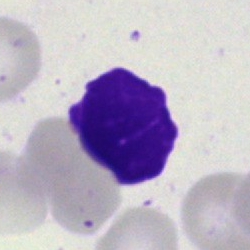Q: What is shown here?
A: An artefact.